250 by 250 pixels; brightfield microscopy, 40× oil immersion; bone marrow smear:
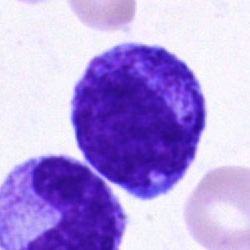

Cell — promyelocyte.